Image size 250×250; bone marrow aspirate smear
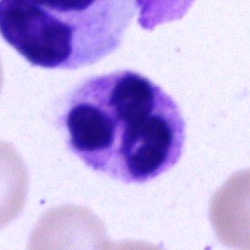
This is a neutrophil (segmented).